Bone marrow smear
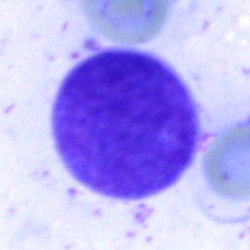
Showing an unidentifiable cell.